Brightfield microscopy, 40× oil immersion. Bone marrow smear — 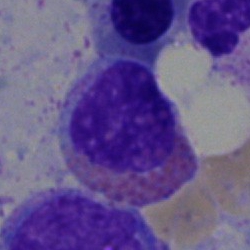

This is an eosinophilic granulocyte.